Peripheral blood film.
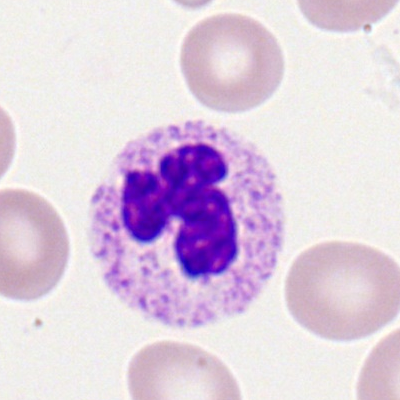 This is a segmented neutrophil.